Cell of interest centered in the field · bone marrow smear: 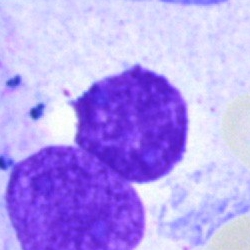This is an artefact.